Bone marrow smear. MGG-stained. Cell of interest centered in the field.
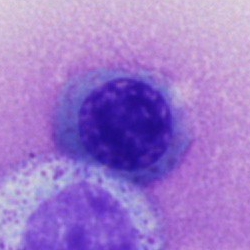
Specimen: bone marrow aspirate smear.
Cell type: normoblast.